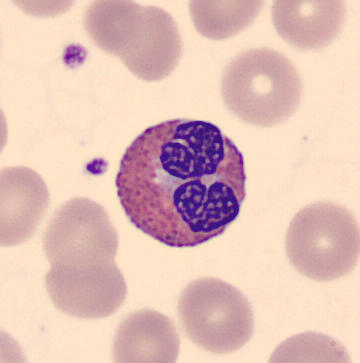
The cell shown is an eosinophil.